Bone marrow smear.
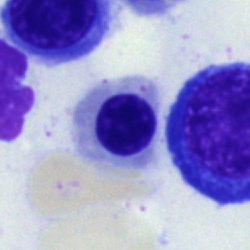 The cell shown is a normoblast.